Bone marrow aspirate smear. Brightfield, 40× oil-immersion objective — 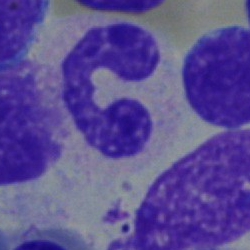

Showing a neutrophil (band).